Bone marrow aspirate smear. 250×250 px.
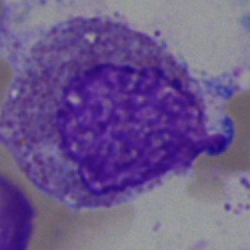

Q: Identify the cell.
A: This is an eosinophil.